Bone marrow smear:
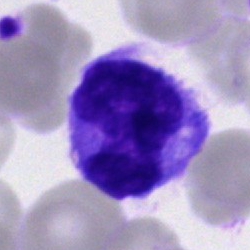Classification: monocyte.